Bone marrow smear
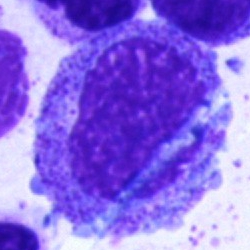The morphological class is progranulocyte.